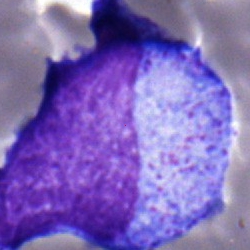 Morphological class — progranulocyte.